Brightfield, 40× oil-immersion objective; bone marrow smear — 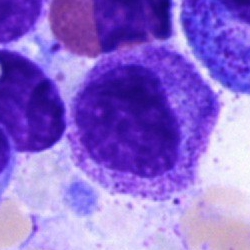
Morphological class — myelocyte.